Bone marrow aspirate smear:
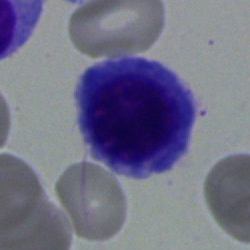Morphology → nucleated red cell.